Bone marrow aspirate smear.
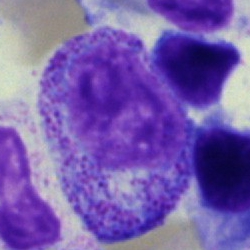
Morphological class: proerythroblast.